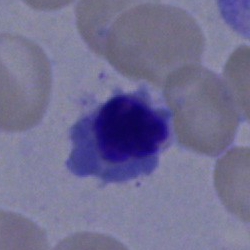 The cell type is nucleated red blood cell.